Bone marrow aspirate smear:
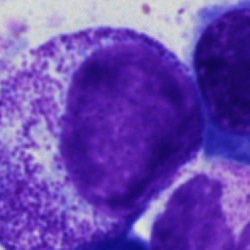 The cell shown is a myelocyte.